Bone marrow aspirate smear; 250×250 — 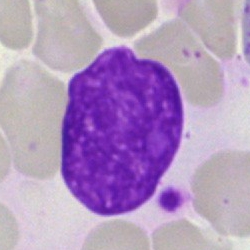

Q: What is shown here?
A: This is an artifact.